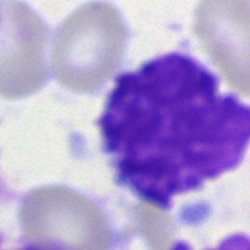
An artefact.